Bone marrow aspirate smear: 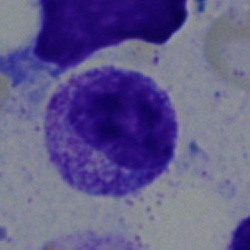 Q: What cell is this?
A: This is a myelocyte.